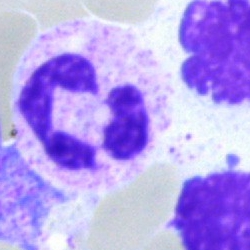 Morphology consistent with a neutrophil (segmented).